Bone marrow aspirate smear — 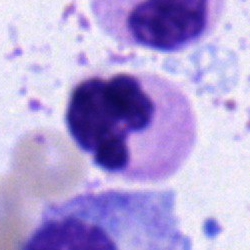 Showing a polymorphonuclear neutrophil.